Cell of interest centered in the field · peripheral blood smear: 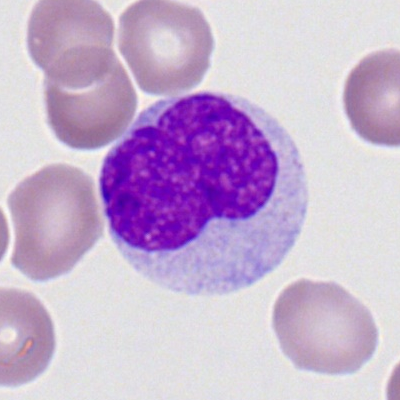The cell is monocyte.